Bone marrow smear
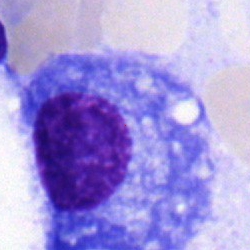
Cell type — plasma cell.